Bone marrow smear
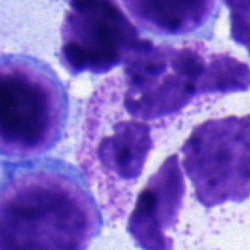 Q: What type of cell is this?
A: It is a neutrophil (segmented).